Bone marrow smear — 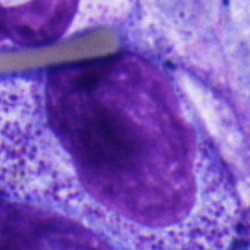
Specimen: bone marrow aspirate smear.
Cell type: myelocyte.
Lineage: myeloid.